40× objective, oil immersion · May-Grünwald-Giemsa/Pappenheim stain · bone marrow smear:
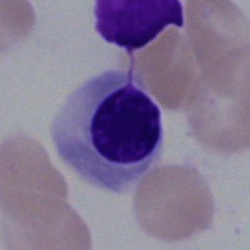
Specimen: bone marrow smear.
Cell: nucleated red cell.
Lineage: erythroid.